Bone marrow smear · 250×250.
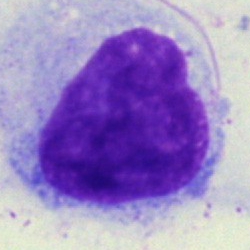

Cell at the center identified as an artefact.